Bone marrow smear
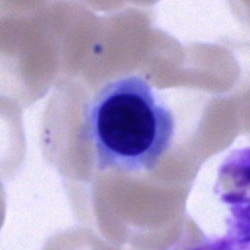Impression → normoblast.